Cropped around one cell; May-Grünwald-Giemsa stain; bone marrow aspirate smear:
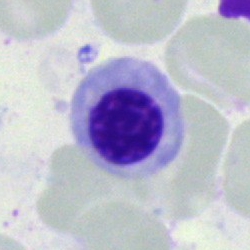 The cell shown is an erythroblast.